Bone marrow aspirate smear
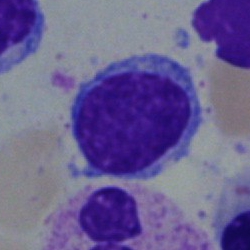
Q: Which cell type is shown here?
A: Lymphocyte.